Bone marrow aspirate smear — 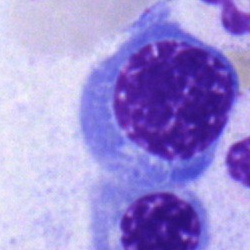
Q: What is the morphological classification of this cell?
A: A nucleated red cell.